Bone marrow aspirate smear:
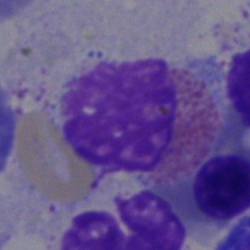

Specimen: bone marrow smear.
Morphological class: eosinophil.
Lineage: myeloid.